Bone marrow aspirate smear; 40× oil immersion.
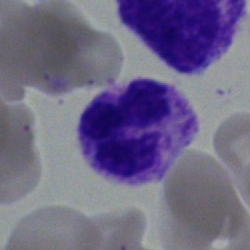Classification — polymorphonuclear neutrophil.